Bone marrow aspirate smear.
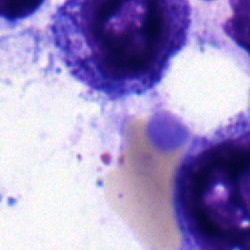
Morphology — myelocyte.